Bone marrow smear:
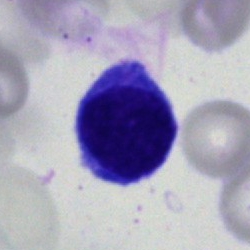 Specimen: bone marrow aspirate smear.
Cell: lymphocyte.